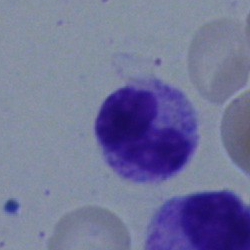 Specimen: bone marrow smear.
Morphological class: band-form neutrophil.
Lineage: myeloid.